Image size 250×250 · bone marrow smear: 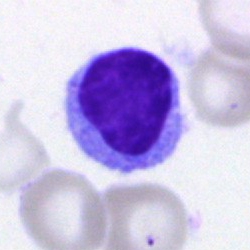
This is a lymphocyte.